Bone marrow smear: 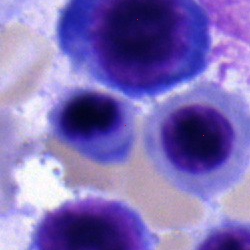 Classification: nucleated red cell.